Bone marrow smear · 250×250.
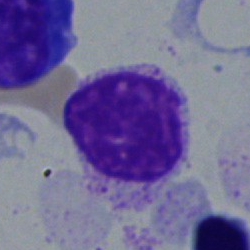 Specimen: bone marrow aspirate smear.
Cell type: myelocyte.